Bone marrow smear: 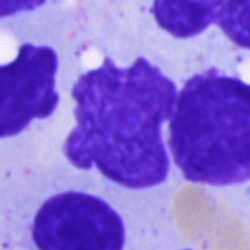

Q: What is shown here?
A: Artefact.